Peripheral blood smear: 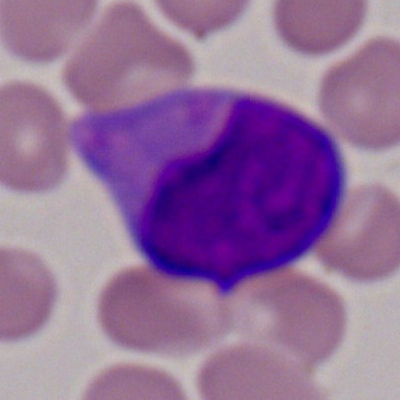

Cell — myeloblast.